Bone marrow aspirate smear
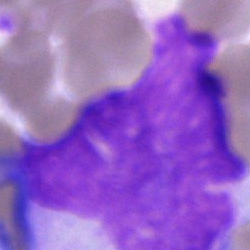 Impression — artifact.